250×250. MGG-stained. Bone marrow aspirate smear.
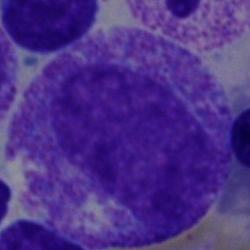

Cell at the center identified as a myelocyte.